Bone marrow aspirate smear — 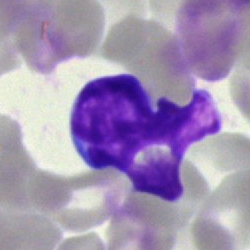 Cell = lymphocyte.